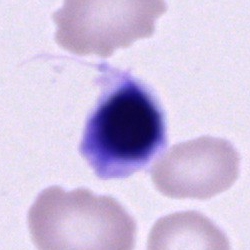
Morphology — unidentifiable cell.